Bone marrow aspirate smear; cell of interest centered in the field: 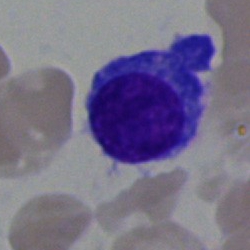
Morphology consistent with a plasma cell.